Peripheral blood film. Cell of interest centered in the field: 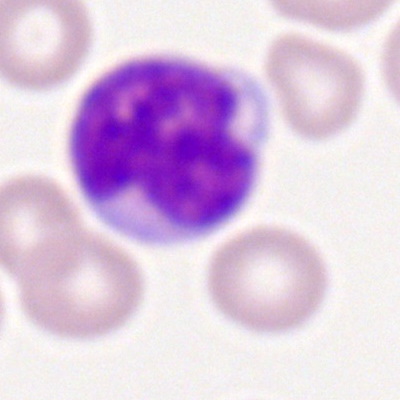 Cell = typical lymphocyte.